Peripheral blood smear — 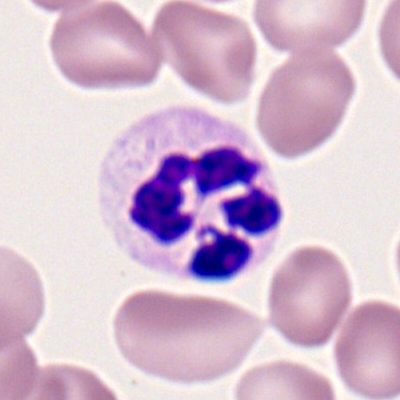

Specimen: peripheral blood film.
Classification: neutrophil (segmented).